Bone marrow aspirate smear · cropped around one cell · brightfield, 40× oil-immersion objective
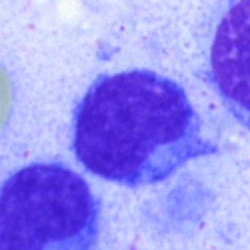 Specimen: bone marrow smear.
Classification: hairy cell.